Bone marrow smear: 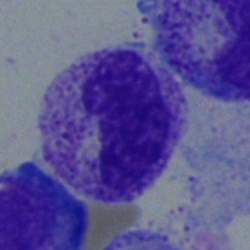
Specimen: bone marrow aspirate smear.
Morphological class: metamyelocyte.